Bone marrow smear:
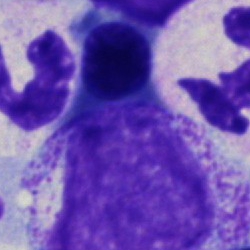
Classification = myelocyte.